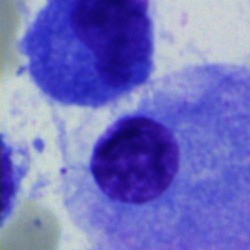

Impression → plasma cell.